Bone marrow smear · brightfield microscopy, 40× oil immersion:
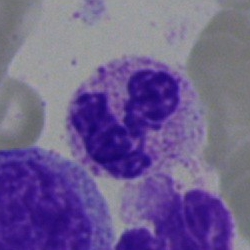 Specimen: bone marrow aspirate smear.
Classification: polymorphonuclear neutrophil.